MGG-stained · bone marrow aspirate smear.
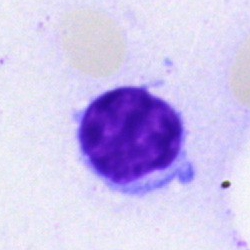

{"cell_type": "lymphocyte"}